Bone marrow smear — 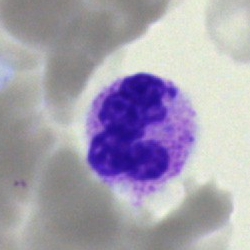
Cell type: neutrophil (segmented).